Bone marrow aspirate smear:
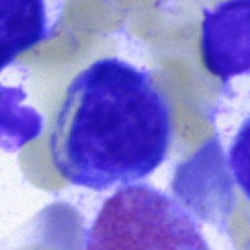

Morphological class = normoblast.